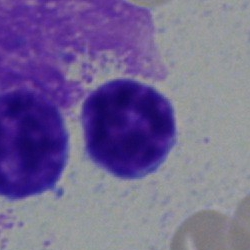Q: What cell is this?
A: This is a lymphocyte.